Peripheral blood smear; M8 digital microscope (Precipoint), 100× oil immersion; Romanowsky-type stain
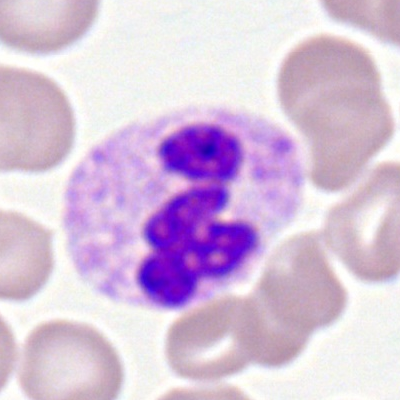
The cell is polymorphonuclear neutrophil.